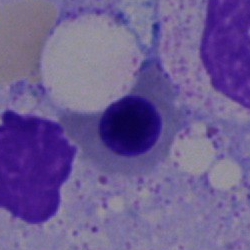 Q: What cell is this?
A: An erythroblast.